40× objective, oil immersion. Bone marrow smear — 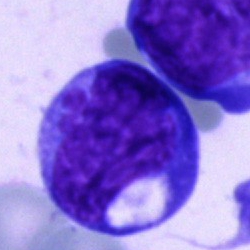 Q: What type of cell is this?
A: It is a blast.